Peripheral blood film.
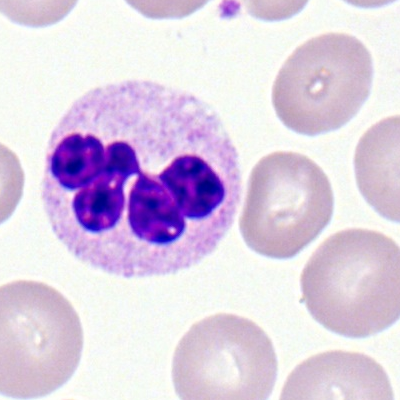

A polymorphonuclear neutrophil.